Image size 250×250 · cell of interest centered in the field · bone marrow smear
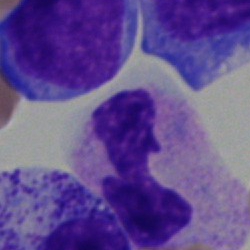 Morphology consistent with a polymorphonuclear neutrophil.